Bone marrow aspirate smear.
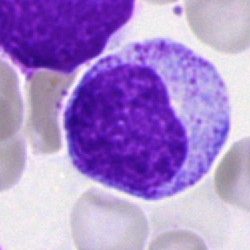 The cell shown is a myelocyte.